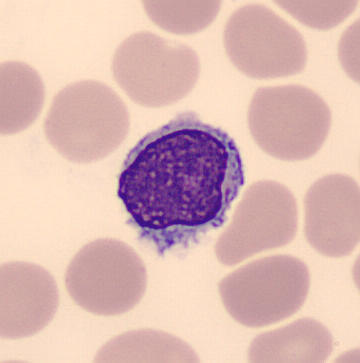The cell shown is a lymphocyte. Peripheral blood smear.